250 by 250 pixels; bone marrow aspirate smear; field centered on one cell
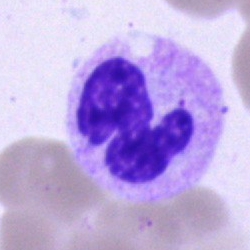 Segmented neutrophil.